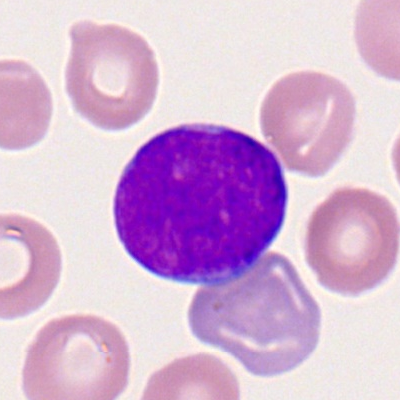 Cell at the center identified as a myeloid blast.